May-Grünwald-Giemsa stain. Bone marrow aspirate smear: 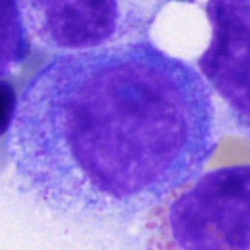

Morphology — progranulocyte.